Bone marrow smear
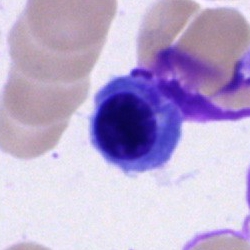
Q: What is shown here?
A: This is an erythroblast.